Bone marrow smear. 250 by 250 pixels. Brightfield microscopy, 40× oil immersion — 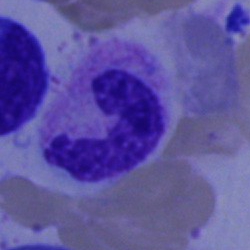

The cell is neutrophil (segmented).